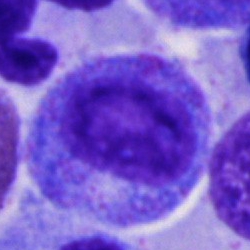Impression → progranulocyte.